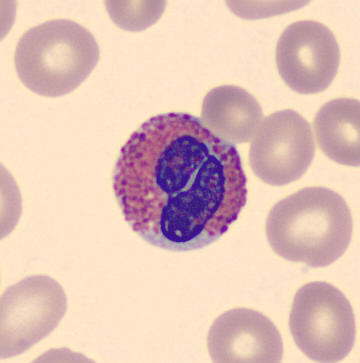
Specimen: peripheral blood film.
Cell: eosinophilic granulocyte.